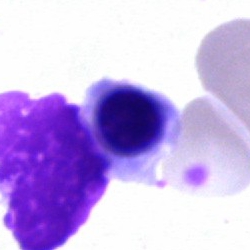

Morphology consistent with an erythroblast.